Bone marrow aspirate smear:
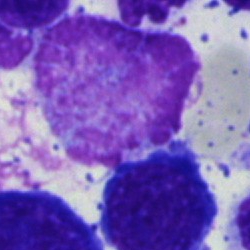 Classification — artifact.